Bone marrow smear.
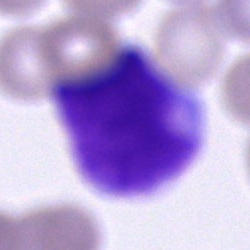Cell = unidentifiable cell.